Bone marrow aspirate smear · brightfield microscopy, 40× oil immersion — 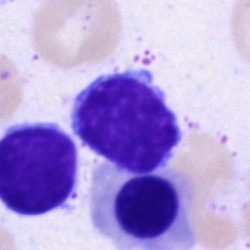
The cell shown is a lymphocyte.